Bone marrow smear.
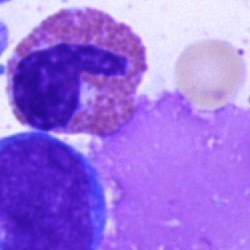 The cell shown is an eosinophilic granulocyte.